Bone marrow smear. Single-cell crop.
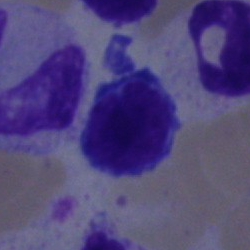

Q: Which cell type is shown here?
A: This is a lymphocyte.